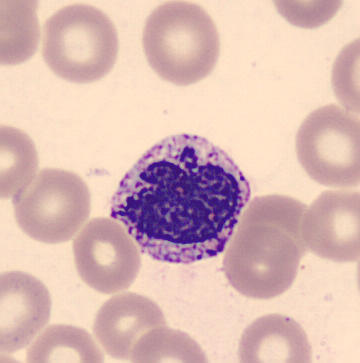
Peripheral blood smear. Morphology — basophilic granulocyte.